Bone marrow smear. 250×250:
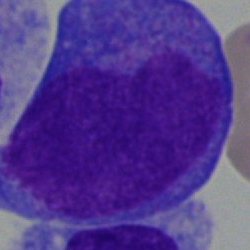 Classification = promyelocyte.